May-Grünwald-Giemsa/Pappenheim stain · bone marrow smear · cropped around one cell: 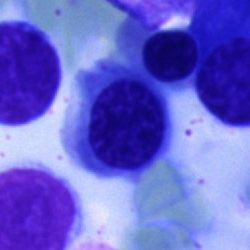

The cell shown is a normoblast.